Bone marrow smear
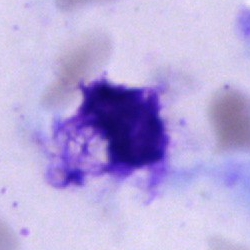Q: What is shown here?
A: It is an artifact.